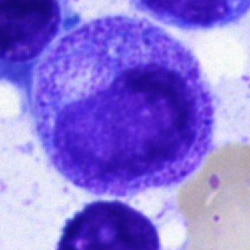
Morphological class: promyelocyte.